Bone marrow smear — 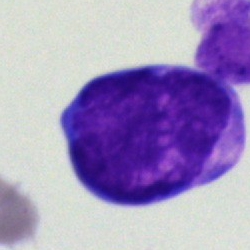

Showing a blast.